Bone marrow aspirate smear
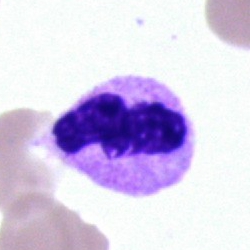
Specimen: bone marrow smear.
Morphological class: segmented neutrophil.